Image size 250×250 · brightfield microscopy, 40× oil immersion · bone marrow smear — 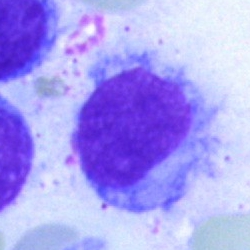
Specimen: bone marrow smear.
Cell: hairy cell.